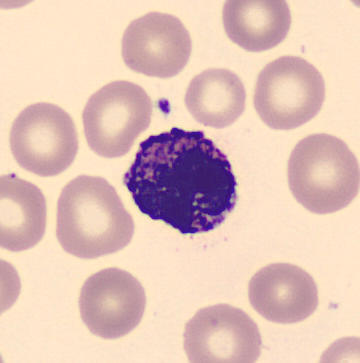

Basophil.